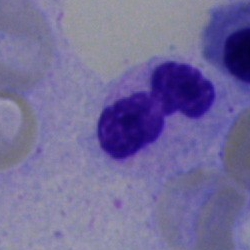 Specimen: bone marrow smear.
Morphological class: segmented neutrophil.